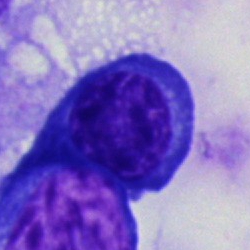Specimen: bone marrow smear.
Cell: blast cell.